Bone marrow smear — 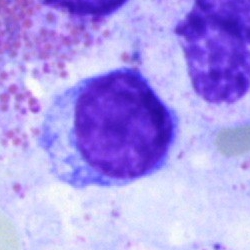

Specimen: bone marrow smear.
Cell type: lymphocyte.